MGG-stained. 250×250. Bone marrow aspirate smear:
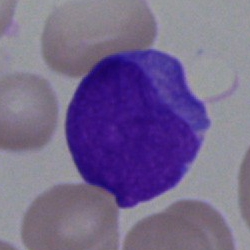Impression → blast.